Bone marrow smear. MGG-stained. Field centered on one cell:
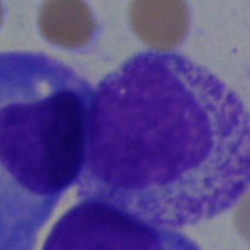 Cell type: myelocyte.